May-Grünwald-Giemsa stain. Cell of interest centered in the field. Bone marrow smear — 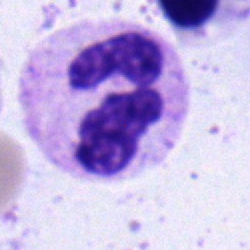
Morphology consistent with a polymorphonuclear neutrophil.